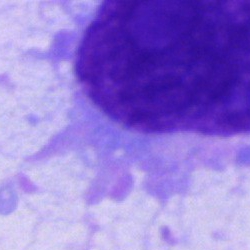

Cell type = plasma cell.